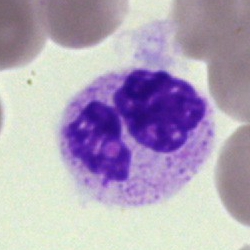 Single-cell crop from a bone marrow smear: polymorphonuclear neutrophil.